Bone marrow aspirate smear
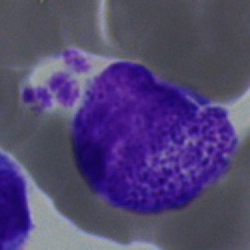
Showing a myelocyte.